Brightfield, 40× oil-immersion objective · May-Grünwald-Giemsa/Pappenheim stain · bone marrow smear
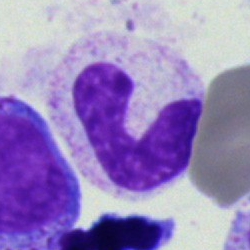
Morphological class — neutrophil (band).